Cell of interest centered in the field; bone marrow smear
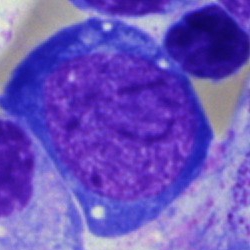A proerythroblast.